May Grünwald-Giemsa stain; peripheral blood smear: 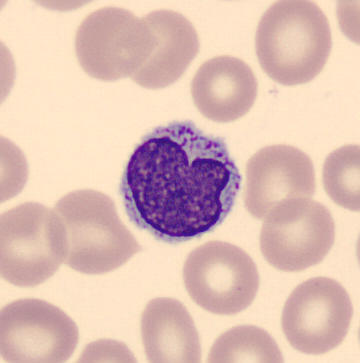 Cell at the center identified as a lymphocyte.